Bone marrow smear · 250 by 250 pixels — 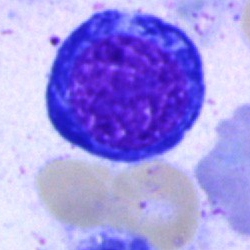
Nucleated red cell.